Field centered on one cell. Bone marrow aspirate smear: 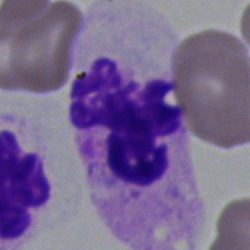 Cell = neutrophil (segmented).